Bone marrow smear
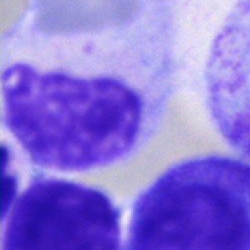An artefact.